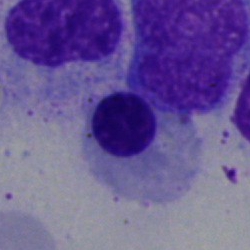 Morphology → erythroblast.